Bone marrow smear — 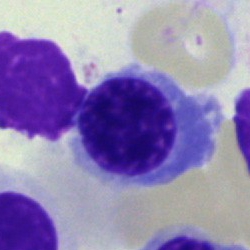 A normoblast.